Bone marrow smear — 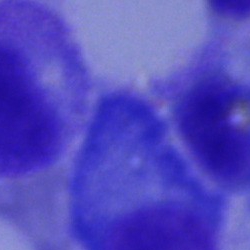

Q: What cell is this?
A: Plasma cell.